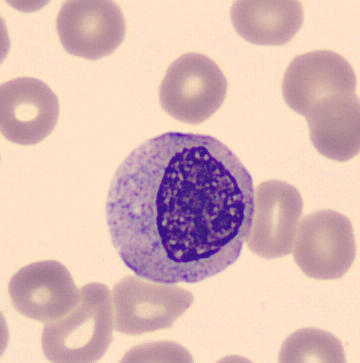

Preparation: May-Grünwald-Giemsa-stained · peripheral blood film · field centered on one cell. Cell type — myelocyte.